Cell of interest centered in the field; bone marrow smear — 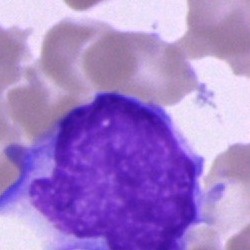

Q: What is shown here?
A: It is an unidentifiable cell.